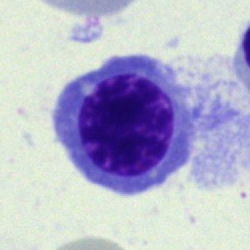

Nucleated red blood cell.